Brightfield microscopy, 40× oil immersion. Bone marrow smear — 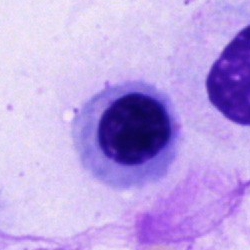 The cell shown is a normoblast.